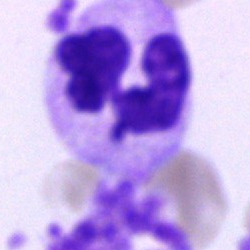
{"cell_type": "polymorphonuclear neutrophil", "lineage": "myeloid"}